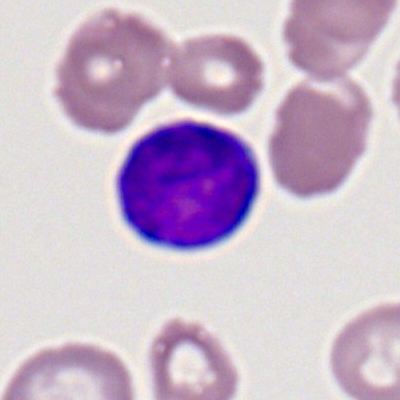

Q: What is shown here?
A: It is a myeloid blast.